Bone marrow aspirate smear. May-Grünwald-Giemsa/Pappenheim stain.
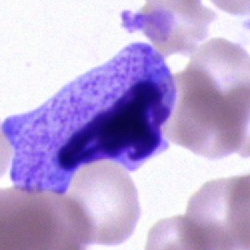
Unidentifiable cell.